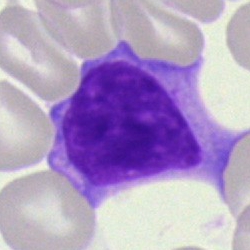Classification: lymphocyte.